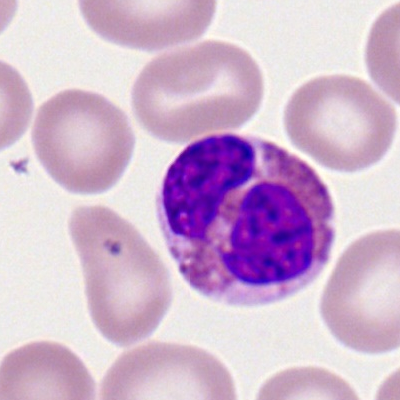 Cell at the center identified as an eosinophilic granulocyte.